Bone marrow smear — 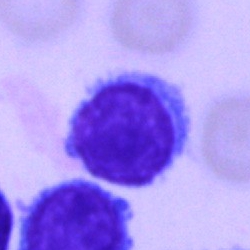

Morphological class = lymphocyte.